Field centered on one cell · image size 250×250 · bone marrow smear.
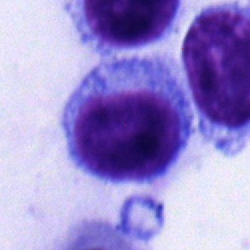
Cell = lymphocyte.